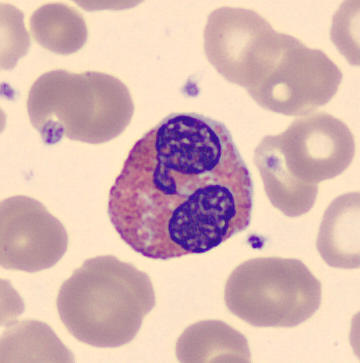
Morphology consistent with an eosinophilic granulocyte.